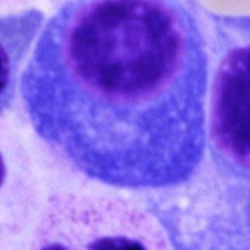 Morphology consistent with a plasmacyte.